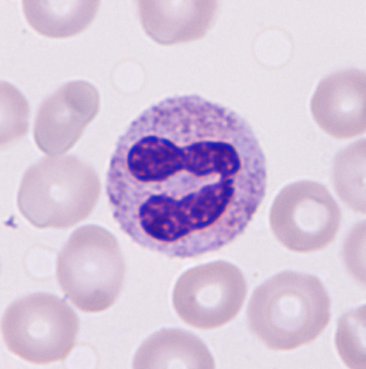

The cell shown is a neutrophil. Image: Peripheral blood film.